Bone marrow aspirate smear — 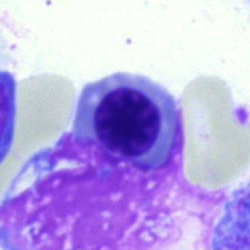

Q: Which cell type is shown here?
A: This is a nucleated red blood cell.